Bone marrow smear. Single-cell crop: 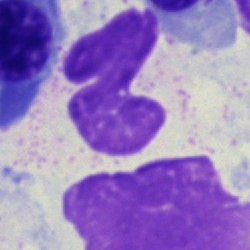
Q: What is shown here?
A: This is an artefact.